Image size 250×250 · bone marrow aspirate smear · 40× objective, oil immersion.
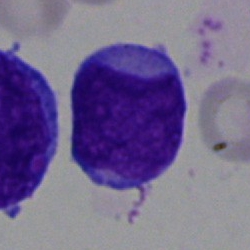
Cell type — blast.